Cropped around one cell · bone marrow smear:
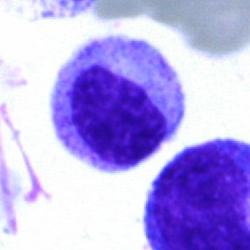Specimen: bone marrow smear.
Cell type: myelocyte.
Lineage: myeloid.